Peripheral blood smear — 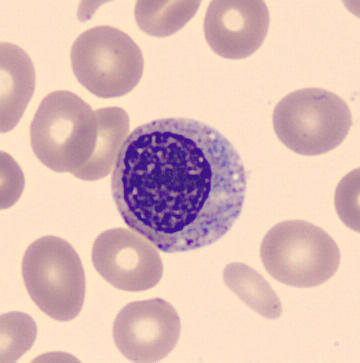
The classification is myelocyte.